Bone marrow smear · brightfield microscopy, 40× oil immersion: 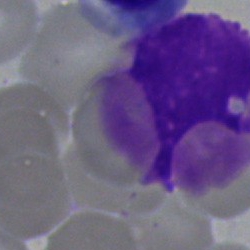 Cell = artifact.